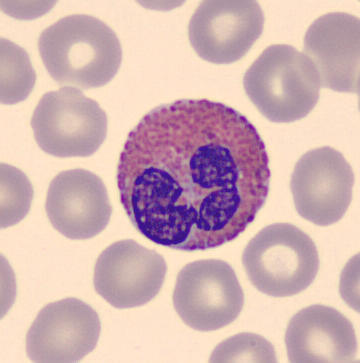Peripheral blood film.

This is an eosinophil.